Bone marrow smear:
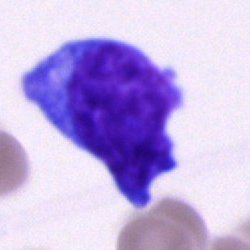The cell shown is a blast.